Bone marrow aspirate smear
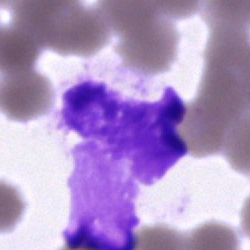Morphology consistent with an artifact.